40× oil immersion. Bone marrow smear: 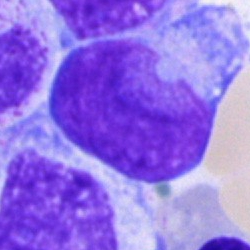

Morphological class: blast.